Bone marrow aspirate smear
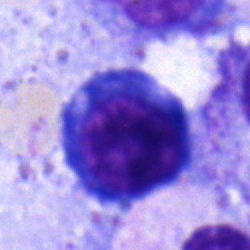
Cell at the center identified as a normoblast.